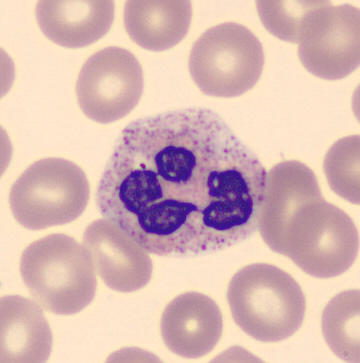

Q: What cell is this?
A: It is a segmented neutrophil.